Peripheral blood film: 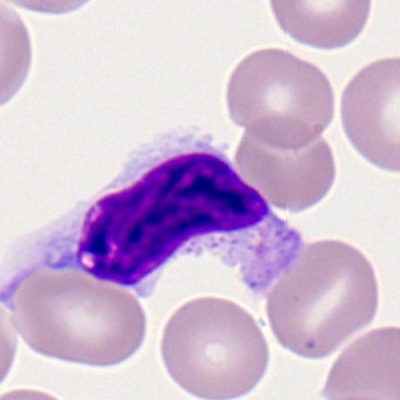 Morphology → typical lymphocyte.